Bone marrow aspirate smear
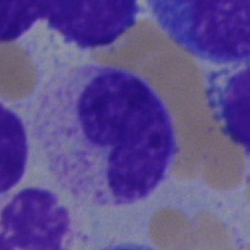

Metamyelocyte.